40× oil immersion. Bone marrow smear
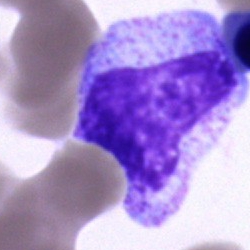 The cell is progranulocyte.